250×250 · bone marrow smear — 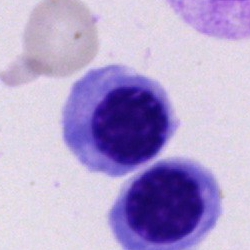 Normoblast.